Bone marrow smear
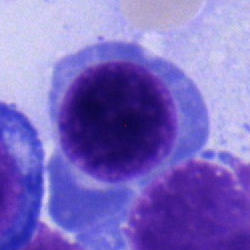The morphological class is nucleated red cell.